Bone marrow smear — 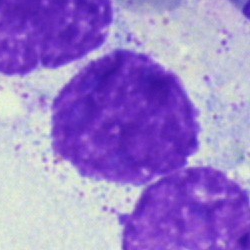 The cell shown is an artefact.